Bone marrow smear: 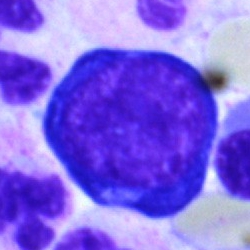Showing an erythroblast.